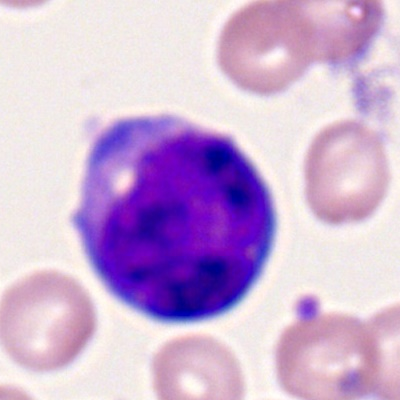

Morphological class: myeloblast.